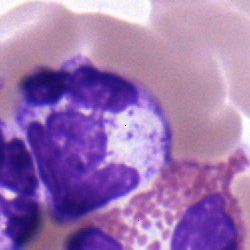Morphology → neutrophil (segmented).